Bone marrow aspirate smear; image size 250×250
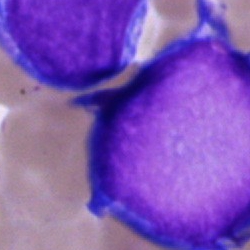 {"cell_type": "blast"}